Bone marrow aspirate smear · cell of interest centered in the field · MGG-stained: 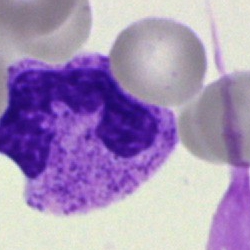
Q: What type of cell is this?
A: Neutrophil (segmented).